250×250; bone marrow aspirate smear — 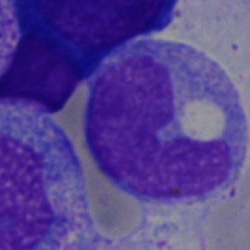Impression → monocyte.